Bone marrow aspirate smear:
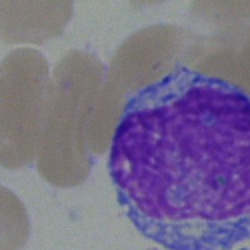

Specimen: bone marrow smear.
Morphological class: blast cell.